May-Grünwald-Giemsa stain · bone marrow aspirate smear · 40× oil immersion — 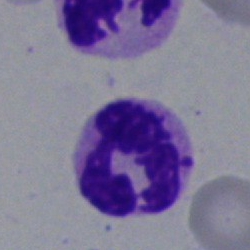This is a segmented neutrophil.